Bone marrow smear:
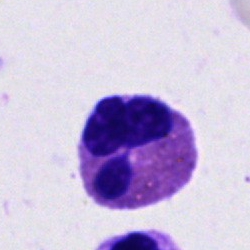Q: Which cell type is shown here?
A: This is an eosinophil.